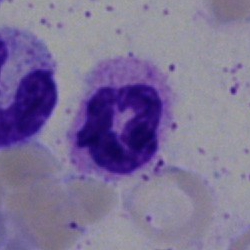Morphology — neutrophil (segmented).